Cropped around one cell · bone marrow aspirate smear:
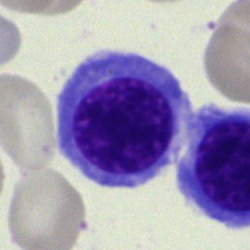

The cell shown is an erythroblast.